Bone marrow smear.
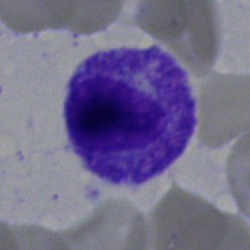

Impression → myelocyte.